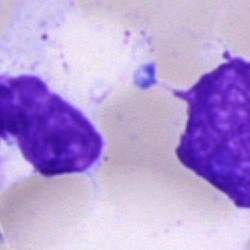

Morphological class: artifact.